Bone marrow smear.
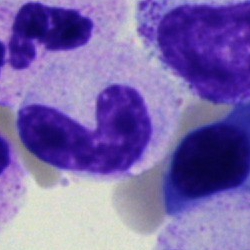This is a stab cell.